250 by 250 pixels; bone marrow smear; field centered on one cell: 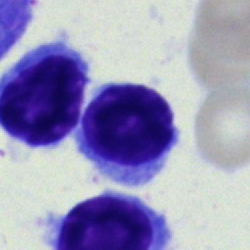{"cell_type": "lymphocyte", "lineage": "lymphoid"}